Brightfield microscopy, 40× oil immersion · bone marrow smear.
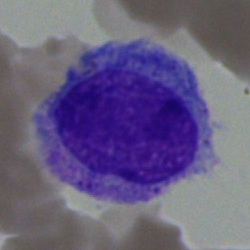
Monocyte.